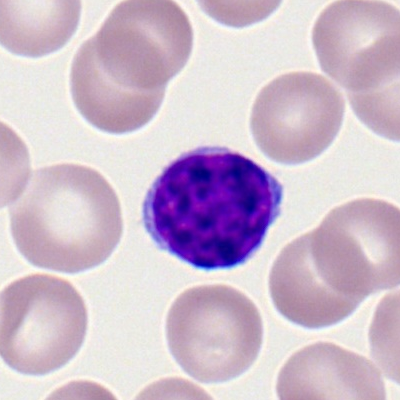 Cell — lymphocyte.